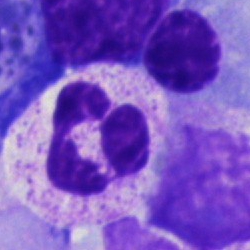 The classification is neutrophil (segmented).